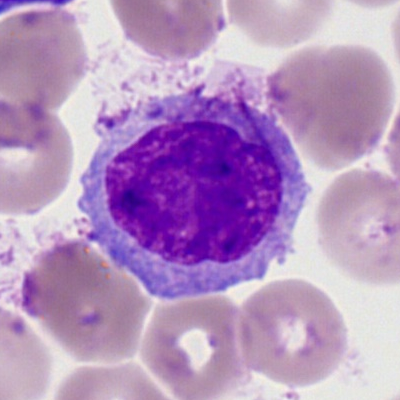A myeloblast.